40× oil immersion. Bone marrow smear. 250×250 px: 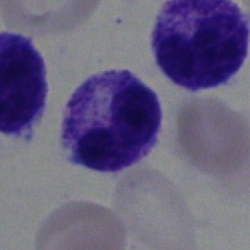

Specimen: bone marrow smear.
Morphological class: band neutrophil.
Lineage: myeloid.